Bone marrow smear.
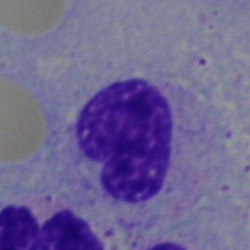 Cell at the center identified as a band-form neutrophil.